Bone marrow aspirate smear. Pappenheim-stained.
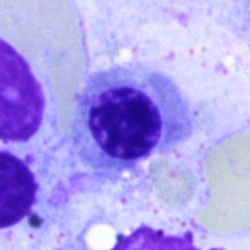

This is an erythroblast.